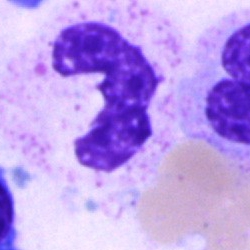
A band neutrophil on a bone marrow smear.